Bone marrow aspirate smear; brightfield, 40× oil-immersion objective — 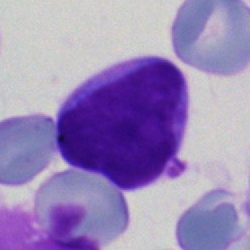

The cell shown is a blast.